Bone marrow aspirate smear:
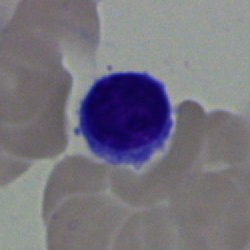 A lymphocyte.